Bone marrow smear
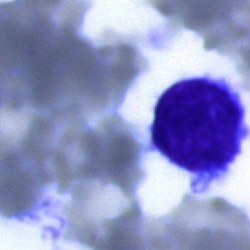
Classification: lymphocyte.